250×250. May-Grünwald-Giemsa/Pappenheim stain. Bone marrow aspirate smear: 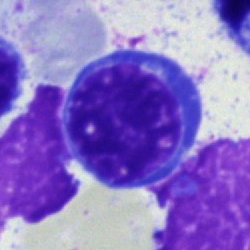 Erythroblast.